Bone marrow smear: 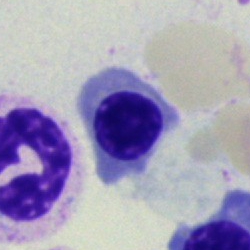
Classification — erythroblast.